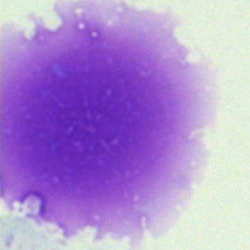Artifact.